Bone marrow aspirate smear: 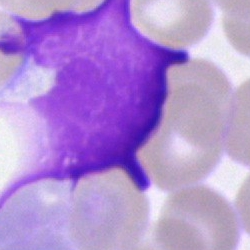
The cell type is artefact.